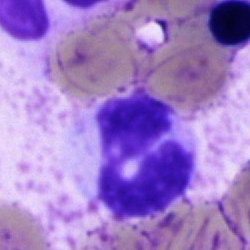

Single-cell crop from a bone marrow smear: polymorphonuclear neutrophil.